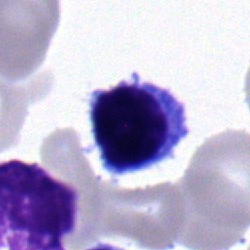
This is a lymphocyte.